Bone marrow aspirate smear: 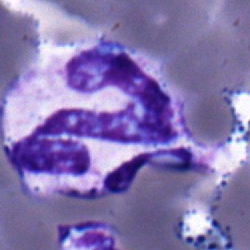 Specimen: bone marrow aspirate smear.
Cell: neutrophil (segmented).